Bone marrow smear: 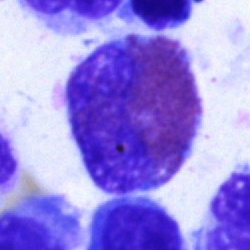

Specimen: bone marrow smear.
Classification: eosinophilic granulocyte.